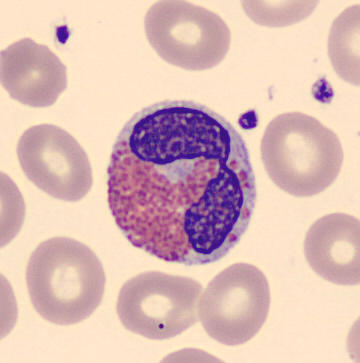Cell at the center identified as an eosinophil.

Image: Peripheral blood film · single-cell crop · image size 360×363.